May-Grünwald-Giemsa/Pappenheim stain · cropped around one cell · bone marrow smear: 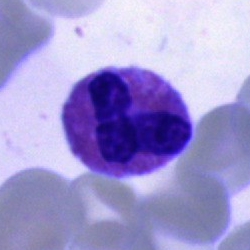The cell type is eosinophil.